40× objective, oil immersion. Bone marrow aspirate smear: 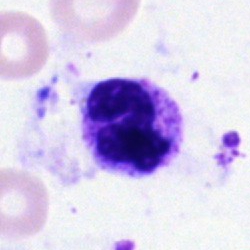

Specimen: bone marrow smear.
Morphological class: neutrophil (segmented).